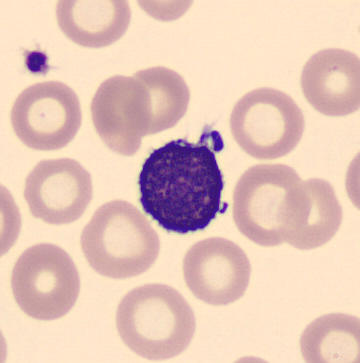 Q: What is the morphological classification of this cell?
A: This is a lymphocyte. Image: Peripheral blood smear · image size 360×363.